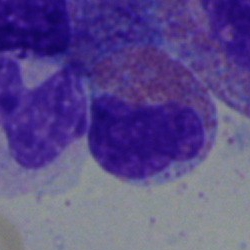
Cell type: eosinophil.